Bone marrow smear; May-Grünwald-Giemsa/Pappenheim stain
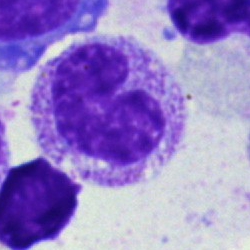
The classification is metamyelocyte.